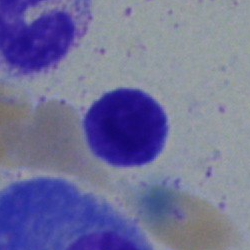Lymphocyte.